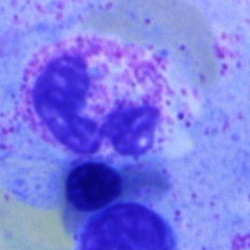 Specimen: bone marrow smear.
Cell type: polymorphonuclear neutrophil.
Lineage: myeloid.